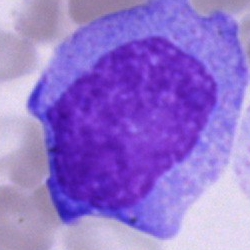
Cell = progranulocyte.